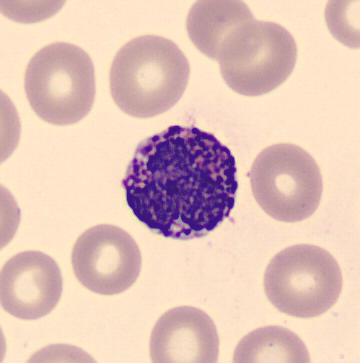

Peripheral blood smear; image size 360×363. {"cell_type": "basophil", "lineage": "myeloid"}